Bone marrow aspirate smear.
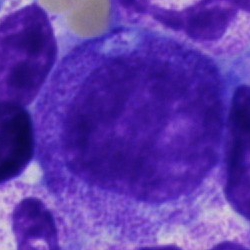 Q: Identify the cell.
A: This is a myelocyte.